Bone marrow aspirate smear; May-Grünwald-Giemsa/Pappenheim stain: 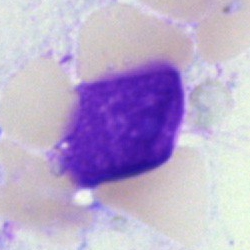Q: What is shown here?
A: This is an artifact.